Bone marrow aspirate smear — 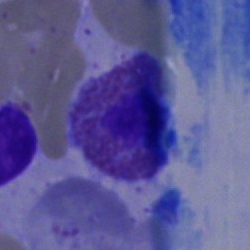
Showing an eosinophil.